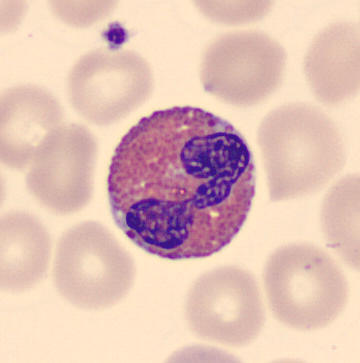
Impression — eosinophil.
Acquisition: Single-cell crop · peripheral blood film · imaged on a CellaVision DM96 analyser.